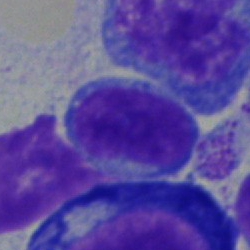{"cell_type": "lymphocyte"}